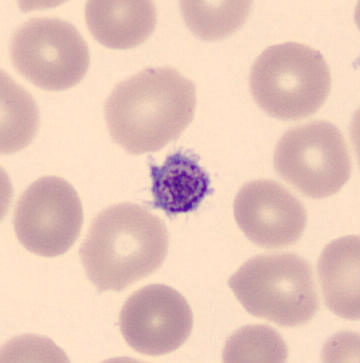

This is a platelet. Peripheral blood smear · 360 by 363 pixels.